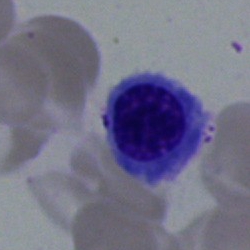 Normoblast.